Bone marrow aspirate smear: 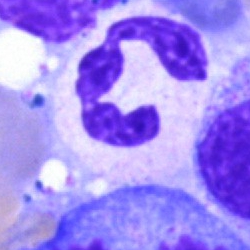
Cell at the center identified as a segmented neutrophil.